Bone marrow aspirate smear — 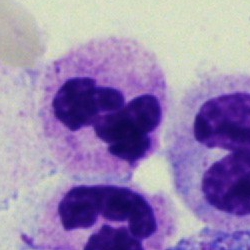Specimen: bone marrow aspirate smear.
Cell: polymorphonuclear neutrophil.
Lineage: myeloid.